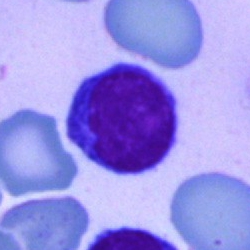

Cell: lymphocyte.